250×250. Bone marrow aspirate smear.
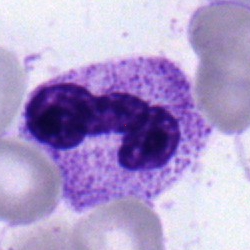

Impression — band-form neutrophil.